Bone marrow smear · brightfield microscopy, 40× oil immersion
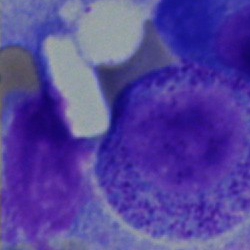Cell at the center identified as a progranulocyte.